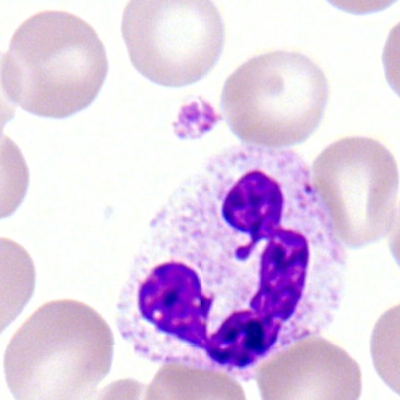
Cell type: neutrophil (segmented).